Bone marrow aspirate smear; cell of interest centered in the field.
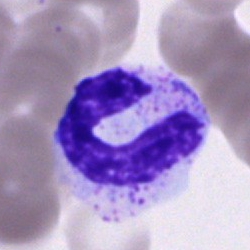
Impression → band-form neutrophil.